Peripheral blood smear
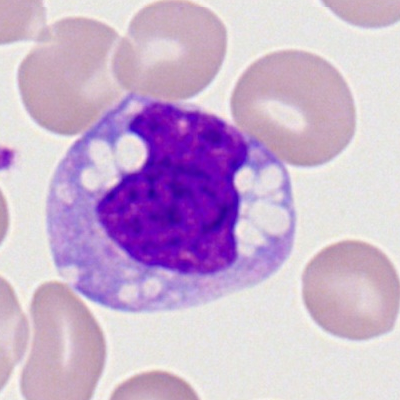 A monocyte.